Bone marrow smear
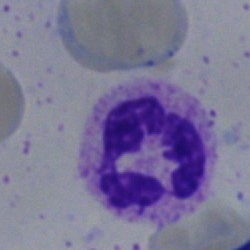

Classification — polymorphonuclear neutrophil.